Bone marrow smear — 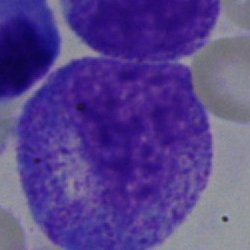

Q: What is shown here?
A: It is a progranulocyte.